Bone marrow smear
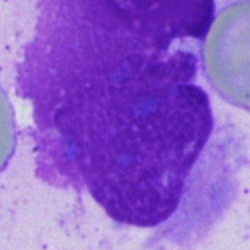

Cell type: artefact.